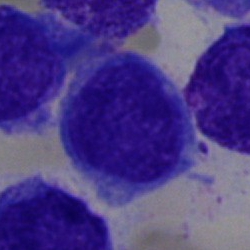Classification = blast.